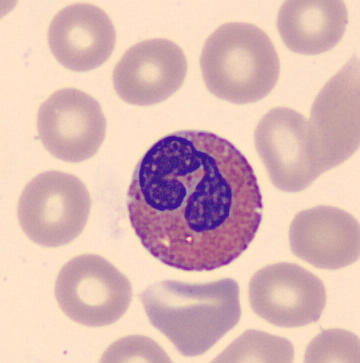 The classification is eosinophil.

Preparation: Peripheral blood smear.